Cell of interest centered in the field. Bone marrow aspirate smear:
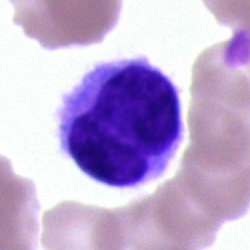
Morphology consistent with a hairy cell.